Bone marrow smear. Brightfield microscopy, 40× oil immersion. Field centered on one cell.
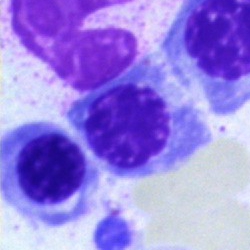 The cell type is erythroblast.